Bone marrow aspirate smear — 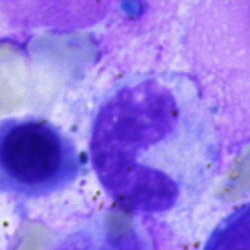
Impression — band-form neutrophil.